Bone marrow smear. Brightfield, 40× oil-immersion objective:
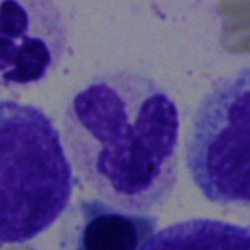The cell shown is a polymorphonuclear neutrophil.